Bone marrow aspirate smear — 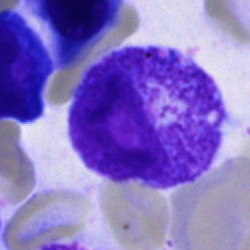 The cell type is progranulocyte.